Peripheral blood film: 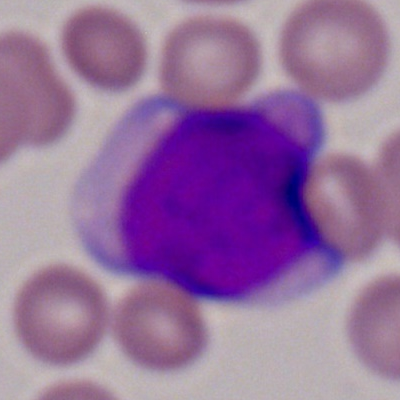
A myeloblast.